Bone marrow smear
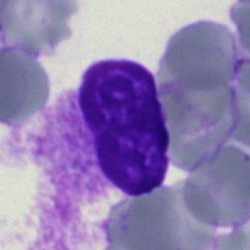
Q: What is shown here?
A: This is an artifact.